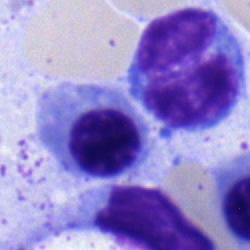
{"cell_type": "normoblast", "lineage": "erythroid"}